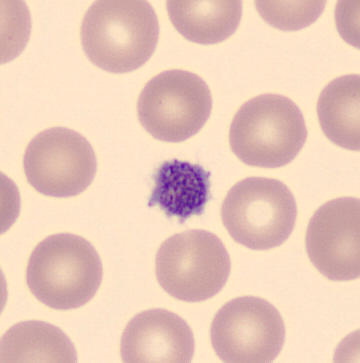The classification is platelet.

Image: Image size 360×363; peripheral blood smear; CellaVision DM96 digital cell image.